Bone marrow aspirate smear: 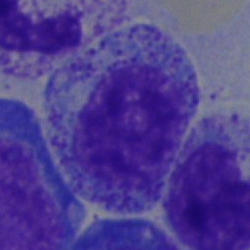Myelocyte.